Bone marrow smear. 40× objective, oil immersion: 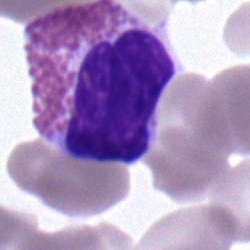

Showing an eosinophilic granulocyte.